Cell of interest centered in the field. Bone marrow smear:
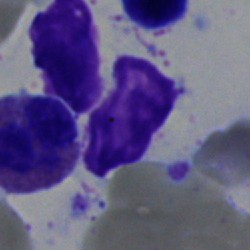Artifact.